Bone marrow smear
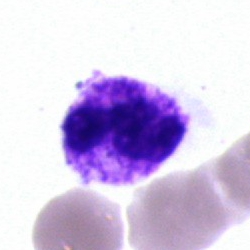
Morphological class: neutrophil (segmented).